Bone marrow aspirate smear.
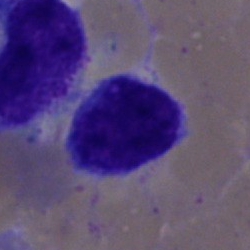
Morphology — lymphocyte.